Bone marrow smear:
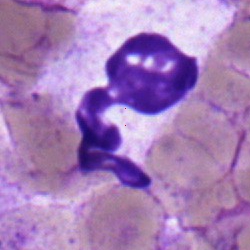

Impression → segmented neutrophil.